Bone marrow aspirate smear: 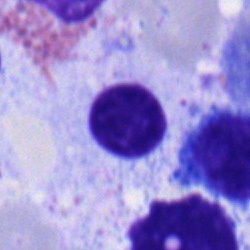
Morphology → lymphocyte.